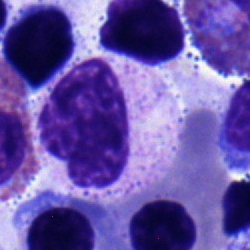

Bone marrow smear showing a neutrophil (band).